Bone marrow aspirate smear:
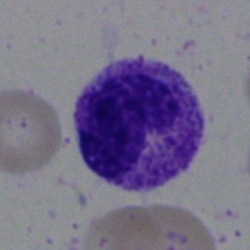Morphology → metamyelocyte.